Bone marrow smear
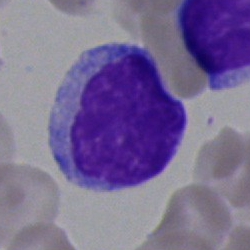
Q: Identify the cell.
A: A lymphocyte.